Bone marrow aspirate smear. Brightfield, 40× oil-immersion objective. MGG-stained: 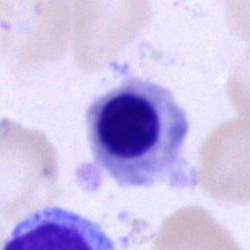Nucleated red blood cell.